Bone marrow aspirate smear: 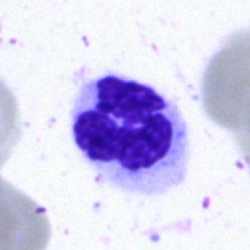
Cell: neutrophil (segmented).